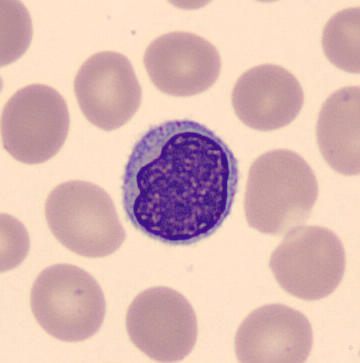 Morphological class — lymphocyte.